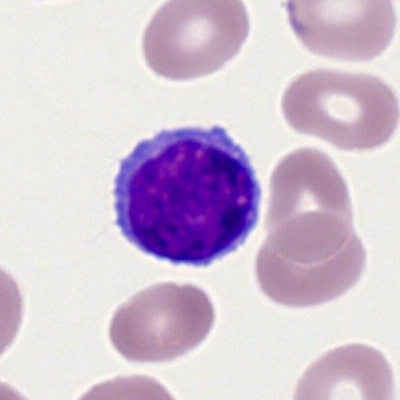

Q: Identify the cell.
A: It is a typical lymphocyte.